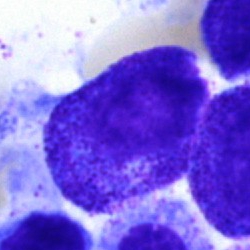
Morphological class: progranulocyte.